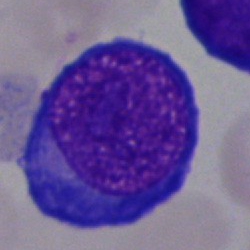 Q: Identify the cell.
A: Nucleated red blood cell.